Bone marrow smear — 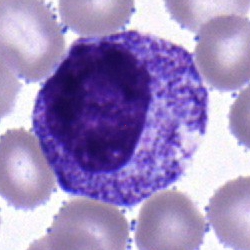Q: Which cell type is shown here?
A: It is a myelocyte.